M8 digital microscope (Precipoint), 100× oil immersion · peripheral blood smear — 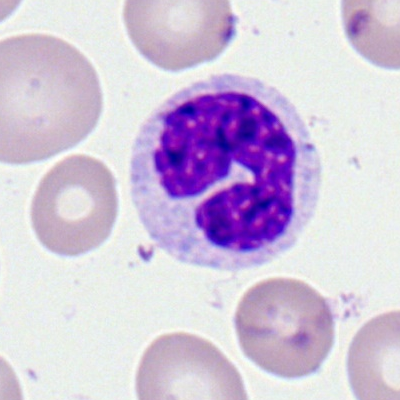 A monocyte.